May-Grünwald-Giemsa stain; bone marrow aspirate smear
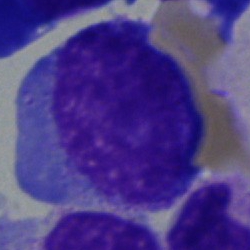{"cell_type": "promyelocyte", "lineage": "myeloid"}